Brightfield, 40× oil-immersion objective · bone marrow smear
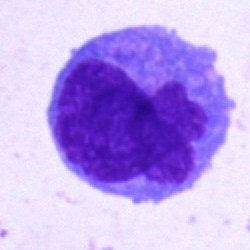Monocyte.